Bone marrow smear
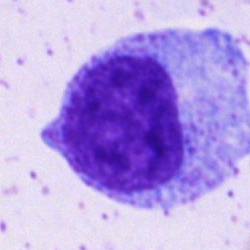
Progranulocyte.